Bone marrow smear; cropped around one cell: 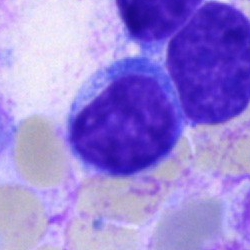 Q: What cell is this?
A: This is a lymphocyte.